Bone marrow smear · Pappenheim-stained
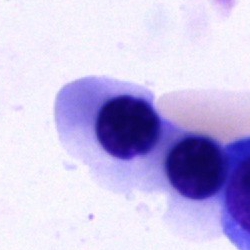 Showing a normoblast.